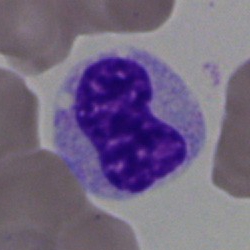
Q: What is the morphological classification of this cell?
A: This is a metamyelocyte.